Bone marrow aspirate smear: 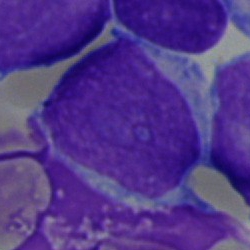Impression → blast cell.